Bone marrow aspirate smear — 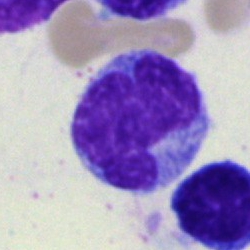
Cell at the center identified as a monocyte.